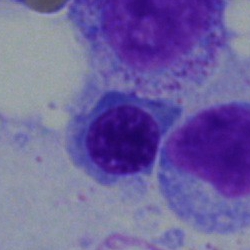Cell: normoblast.